Brightfield, 40× oil-immersion objective. Bone marrow smear: 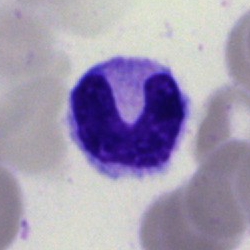A band neutrophil.